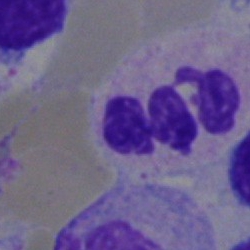

A segmented neutrophil on a bone marrow smear.